May-Grünwald-Giemsa stain · brightfield, 40× oil-immersion objective · bone marrow smear.
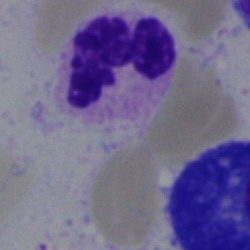
{"cell_type": "segmented neutrophil", "lineage": "myeloid"}